250 by 250 pixels. Bone marrow aspirate smear
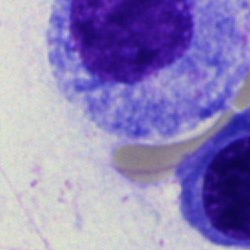
Specimen: bone marrow aspirate smear.
Morphological class: progranulocyte.